Peripheral blood smear — 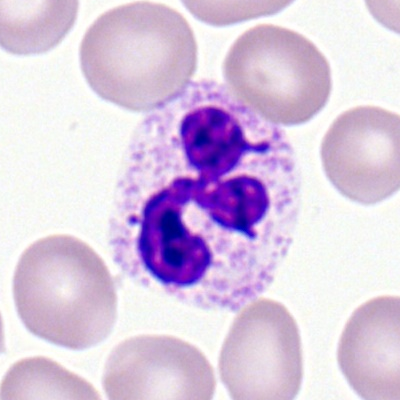

Impression — neutrophil (segmented).